Bone marrow smear; 250×250:
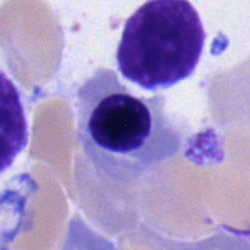
A nucleated red blood cell.